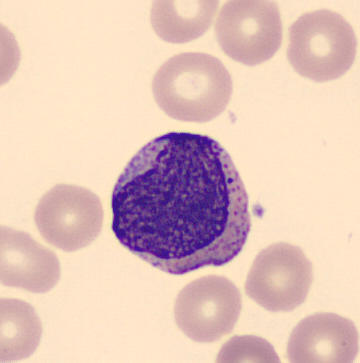
Cell at the center identified as a progranulocyte. 360×363 · peripheral blood film.